Bone marrow smear; Pappenheim-stained:
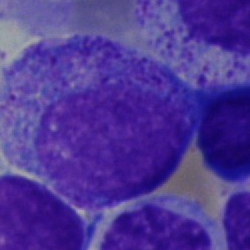

A promyelocyte.